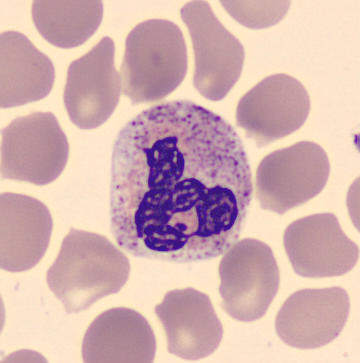Morphology consistent with a segmented neutrophil.
Peripheral blood smear. 360×363 px. May-Grünwald-Giemsa-stained.